250×250; bone marrow smear; brightfield, 40× oil-immersion objective:
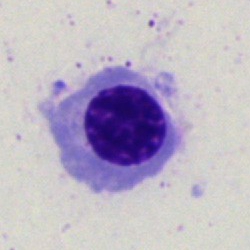

Showing a normoblast.